40× objective, oil immersion. Bone marrow smear:
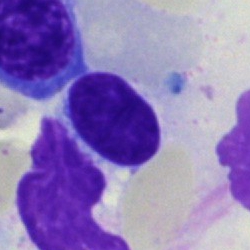
Q: What cell is this?
A: A lymphocyte.